Single-cell crop. Bone marrow smear. Brightfield microscopy, 40× oil immersion
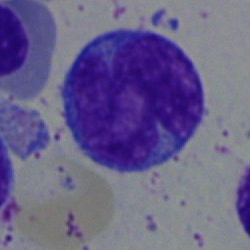 Cell at the center identified as a blast.